Bone marrow smear; cropped around one cell; May-Grünwald-Giemsa/Pappenheim stain — 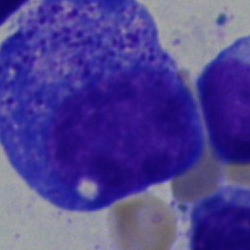 Morphological class = progranulocyte.